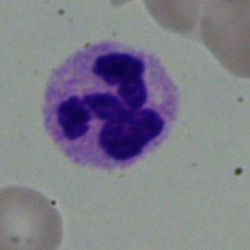 The cell type is segmented neutrophil.